Bone marrow aspirate smear: 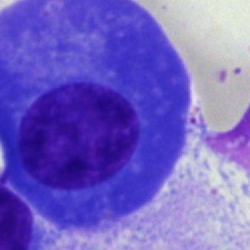
Plasma cell.